Bone marrow aspirate smear · 250 by 250 pixels — 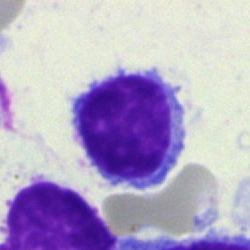 {"cell_type": "lymphocyte"}